Bone marrow smear
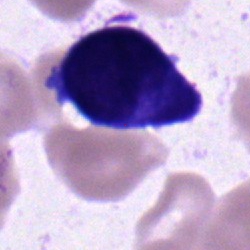

Q: What type of cell is this?
A: It is a blast.